Cropped around one cell. Bone marrow aspirate smear. 250×250.
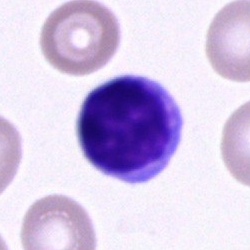 Q: Which cell type is shown here?
A: This is a lymphocyte.